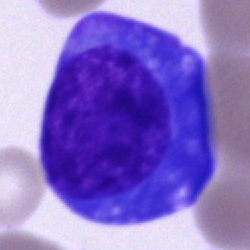

Specimen: bone marrow aspirate smear.
Cell: plasma cell.
Lineage: lymphoid.